250 by 250 pixels · bone marrow aspirate smear.
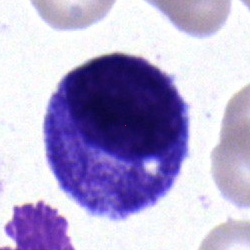 Impression — promyelocyte.